Bone marrow aspirate smear.
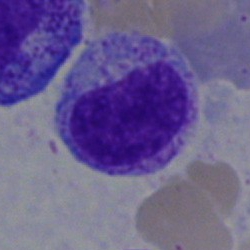
This is a progranulocyte.